Peripheral blood film.
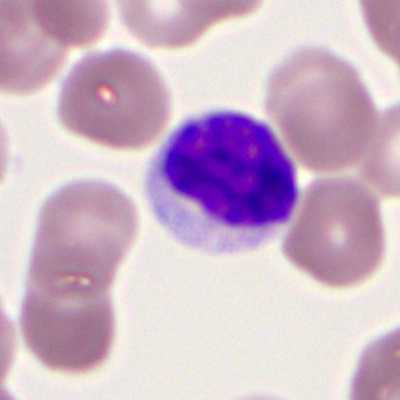The classification is lymphocyte.